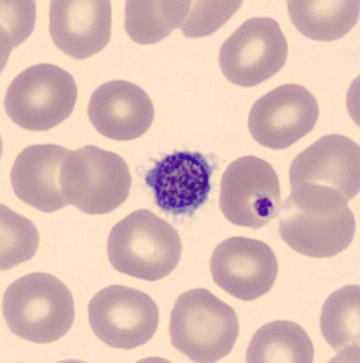
Cell type: platelet.